40× objective, oil immersion. Bone marrow aspirate smear: 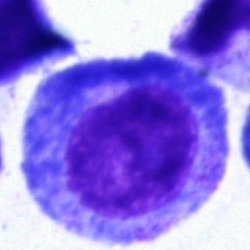 Cell type — promyelocyte.